Brightfield, 40× oil-immersion objective. MGG-stained. Bone marrow smear
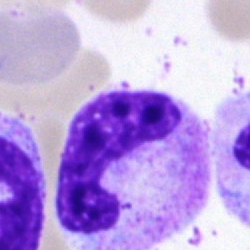 Classification = band neutrophil.